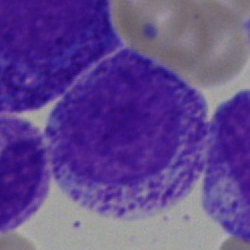 Q: Which cell type is shown here?
A: Myelocyte.